Peripheral blood film. 100× objective, oil immersion. Romanowsky-stained.
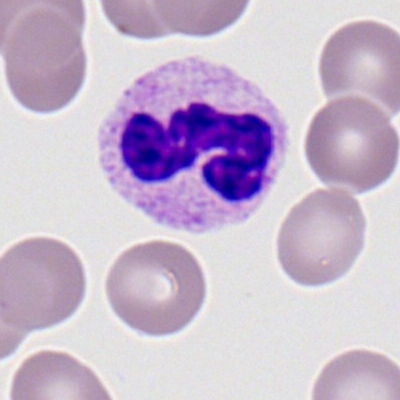Cell at the center identified as a segmented neutrophil.